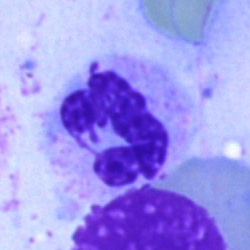
This is a polymorphonuclear neutrophil.